Bone marrow smear:
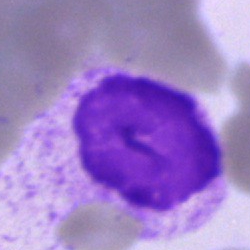
Specimen: bone marrow smear.
Classification: artifact.